Bone marrow smear.
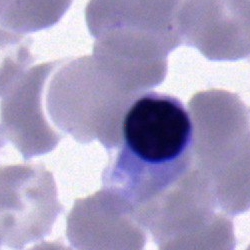Normoblast.